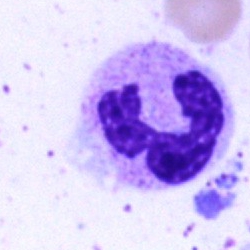

Specimen: bone marrow aspirate smear.
Cell: neutrophil (segmented).
Lineage: myeloid.